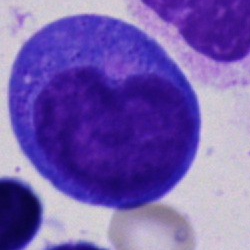This is a monocyte.